Image size 250×250; MGG-stained; bone marrow smear
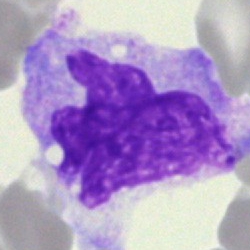Monocyte.